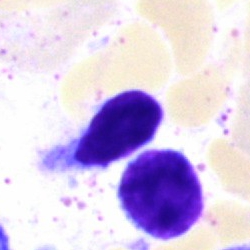

Q: Identify the cell.
A: A lymphocyte.